Bone marrow aspirate smear: 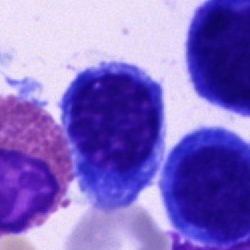Morphological class = nucleated red cell.